250×250 px. Bone marrow smear.
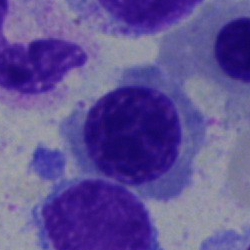

{"cell_type": "normoblast"}